Bone marrow smear — 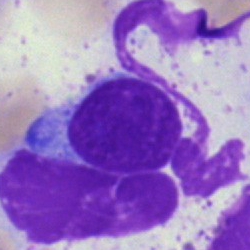
Showing an artifact.